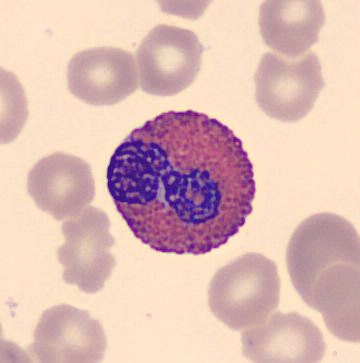Identified as an eosinophil.